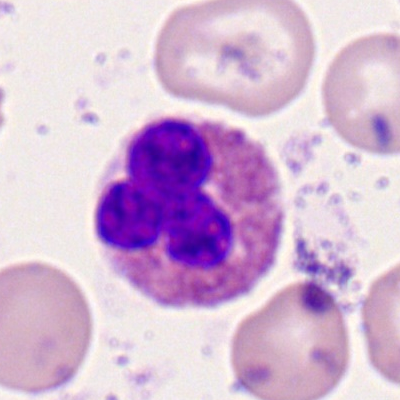
Morphological class: eosinophilic granulocyte.